Field centered on one cell; bone marrow smear: 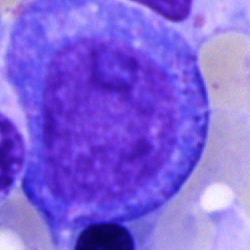
Cell type — promyelocyte.